Image size 250×250 · brightfield microscopy, 40× oil immersion · bone marrow smear
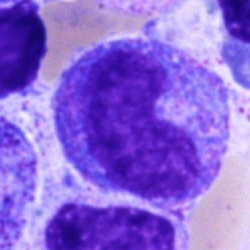

Morphological class = promyelocyte.